Bone marrow smear; MGG-stained; field centered on one cell — 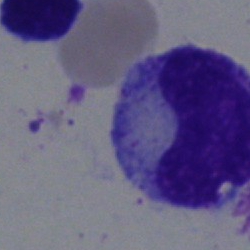
Showing a metamyelocyte.